Bone marrow smear: 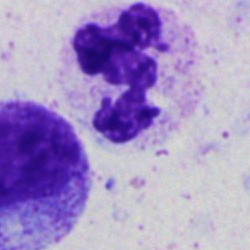Q: What cell is this?
A: This is a segmented neutrophil.